Bone marrow smear · image size 250×250 · field centered on one cell:
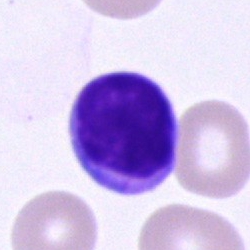
Morphology → lymphocyte.